MGG-stained; bone marrow aspirate smear: 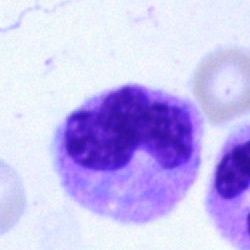
Morphology → segmented neutrophil.